Bone marrow smear · 40× objective, oil immersion:
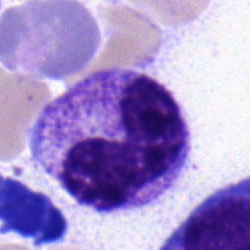

Q: What is shown here?
A: A stab cell.